Bone marrow aspirate smear; 40× objective, oil immersion
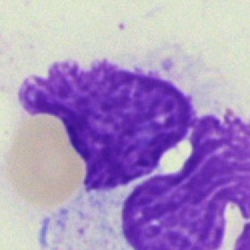 Q: What is shown here?
A: It is an artifact.